Bone marrow aspirate smear: 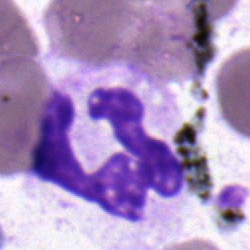 Q: What is the morphological classification of this cell?
A: It is a neutrophil (segmented).